40× oil immersion; bone marrow smear; May-Grünwald-Giemsa stain — 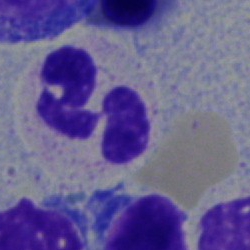

The classification is neutrophil (segmented).